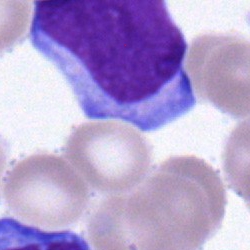 Morphological class — blast cell.